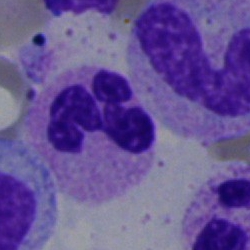Bone marrow smear showing a neutrophil (segmented).